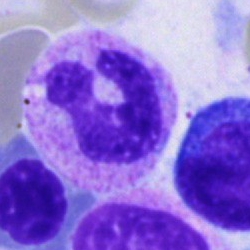 Impression → polymorphonuclear neutrophil.